Bone marrow aspirate smear:
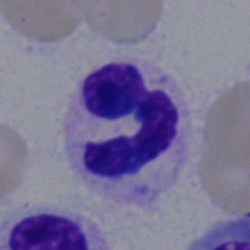Showing a segmented neutrophil.